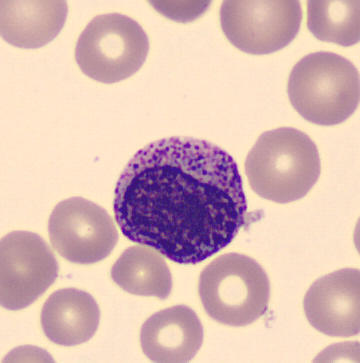Specimen: peripheral blood film.
Cell type: myelocyte.